Bone marrow aspirate smear · May-Grünwald-Giemsa stain — 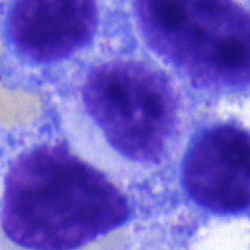

Showing a myelocyte.